Bone marrow smear
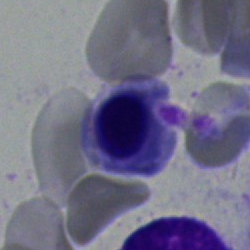
A normoblast.